MGG-stained · brightfield microscopy, 40× oil immersion · bone marrow smear:
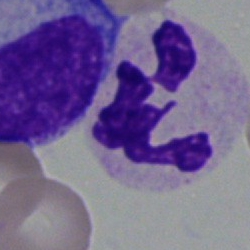

Cell type: neutrophil (segmented).